Brightfield, 40× oil-immersion objective; cropped around one cell; bone marrow smear:
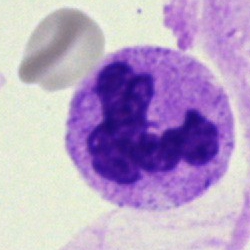 The cell shown is a polymorphonuclear neutrophil.